Field centered on one cell. Image size 250×250. Bone marrow aspirate smear: 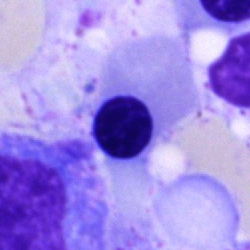Classification — erythroblast.